Bone marrow aspirate smear
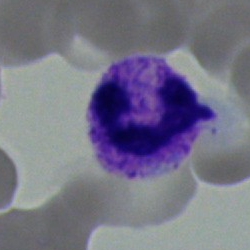Morphology — polymorphonuclear neutrophil.